Bone marrow smear.
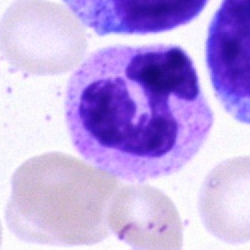

Q: Identify the cell.
A: It is a polymorphonuclear neutrophil.